Bone marrow smear
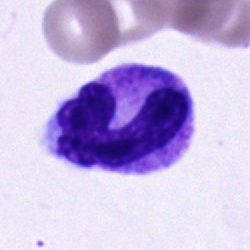 {"cell_type": "band-form neutrophil", "lineage": "myeloid"}